Bone marrow smear:
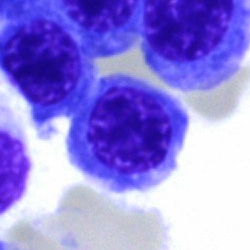

Morphological class = erythroblast.